Bone marrow aspirate smear; MGG-stained:
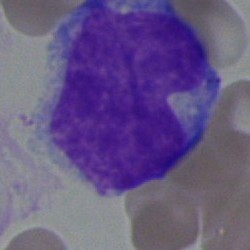Cell at the center identified as a blast.